Bone marrow smear:
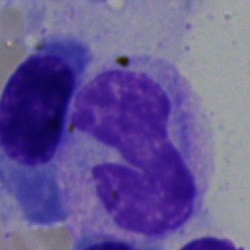 Specimen: bone marrow aspirate smear.
Cell: monocyte.
Lineage: myeloid.